Bone marrow aspirate smear.
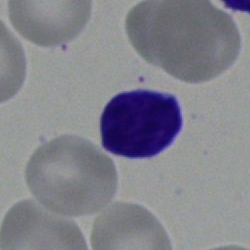 Morphology consistent with a lymphocyte.